Bone marrow aspirate smear.
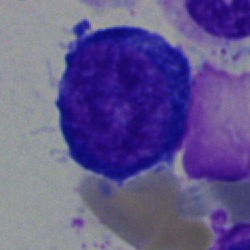

This is a pronormoblast.